Bone marrow smear.
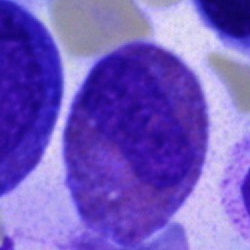

Q: What type of cell is this?
A: Eosinophil.